250×250 px; bone marrow smear.
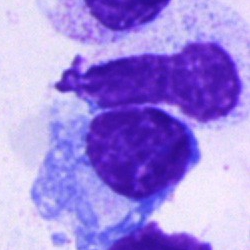
Morphological class = plasma cell.